MGG-stained. Bone marrow aspirate smear. Brightfield, 40× oil-immersion objective
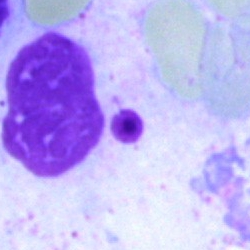

{"cell_type": "artifact"}